Peripheral blood film.
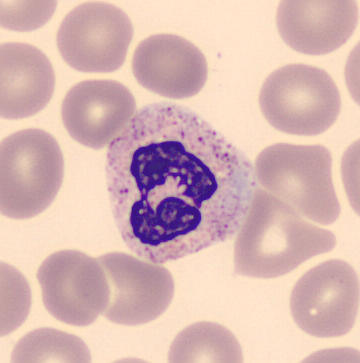 This is a segmented neutrophil.